Bone marrow aspirate smear — 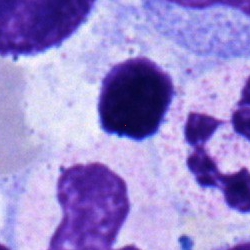
The cell is lymphocyte.